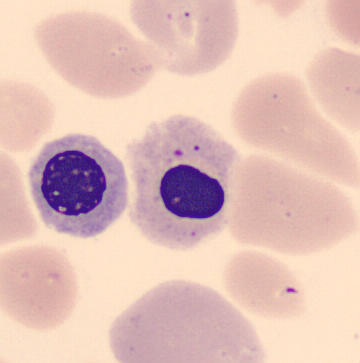

Cell = nucleated red blood cell. Image: 360×363 · peripheral blood film.